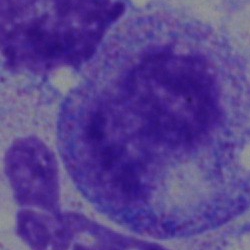 Progranulocyte.